Bone marrow smear: 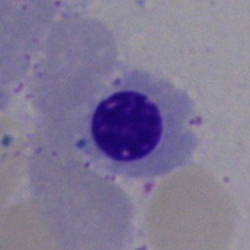
A normoblast.